Single-cell crop · bone marrow aspirate smear
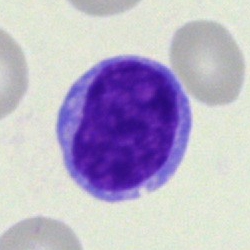
Lymphocyte.